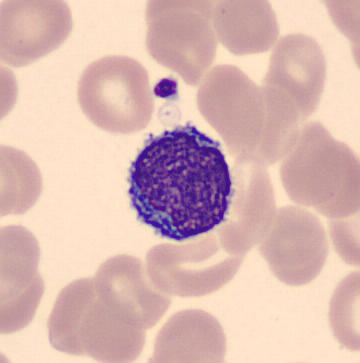
Impression — lymphocyte.
Preparation: MGG stain. Peripheral blood film.